Bone marrow smear · brightfield, 40× oil-immersion objective.
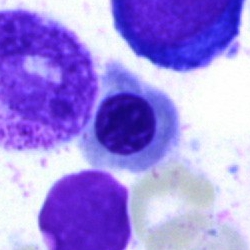
Cell = nucleated red cell.